Bone marrow smear:
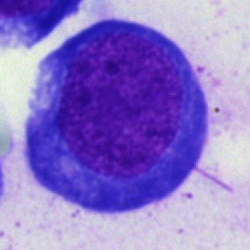
Classification = pronormoblast.